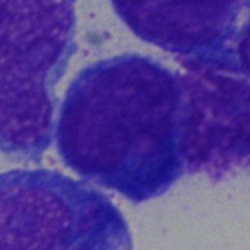

Single-cell crop from a bone marrow smear: blast cell.